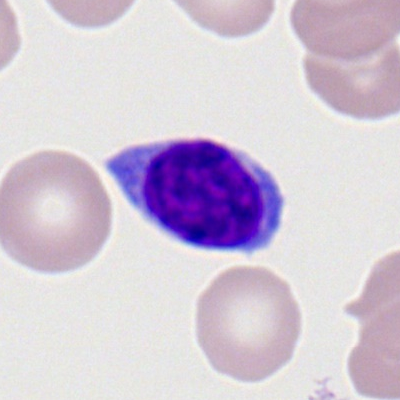
A typical lymphocyte.